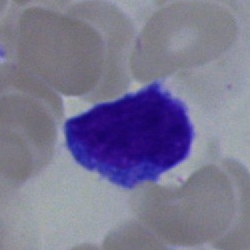Cell: lymphocyte.